Bone marrow smear
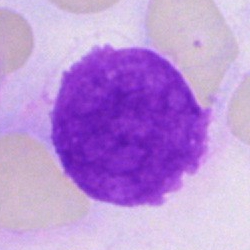The cell is artifact.